Peripheral blood film · cropped around one cell · 400×400 px: 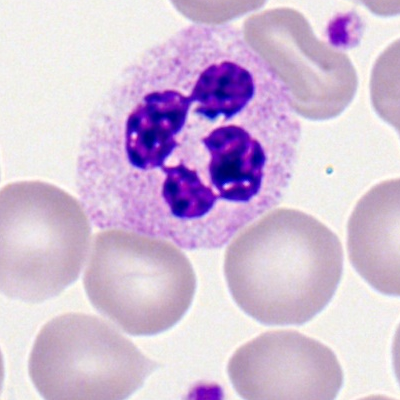

Showing a polymorphonuclear neutrophil.